Peripheral blood film.
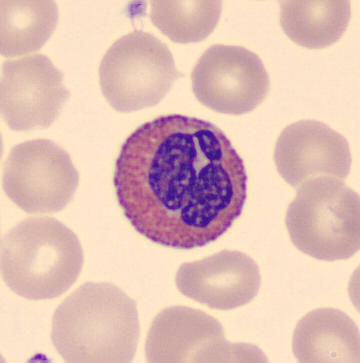Classification: eosinophilic granulocyte.